Brightfield microscopy, 40× oil immersion. Pappenheim-stained. Bone marrow aspirate smear
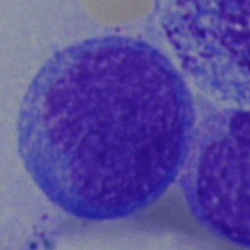
A blast cell.